40× oil immersion · May-Grünwald-Giemsa stain · bone marrow aspirate smear:
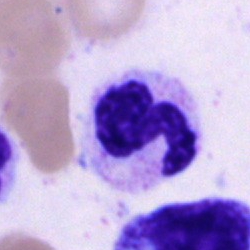
Classification = neutrophil (segmented).